Bone marrow smear. Image size 250×250:
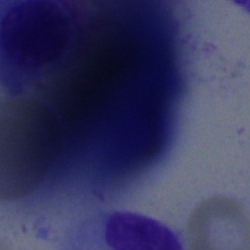
Artefact.